Bone marrow aspirate smear.
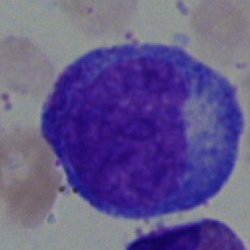

The cell is promyelocyte.